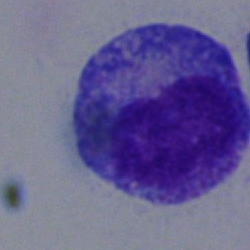Promyelocyte.